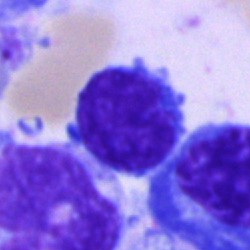
Impression — lymphocyte.